Pappenheim-stained; cell of interest centered in the field; bone marrow aspirate smear.
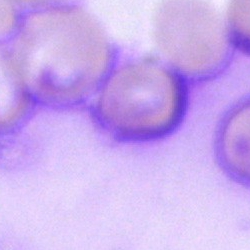 This is an artefact.